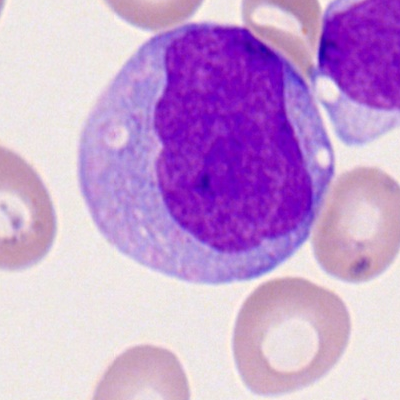 This is a monoblast.